Brightfield microscopy, 40× oil immersion · bone marrow aspirate smear · MGG-stained: 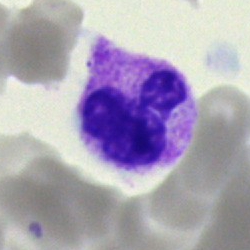 A polymorphonuclear neutrophil.